Bone marrow smear:
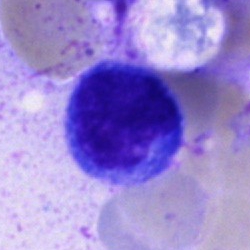

Morphology consistent with an artifact.